Bone marrow smear:
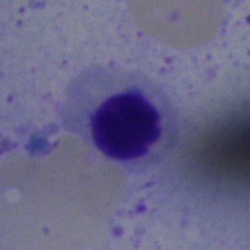Showing a nucleated red blood cell.